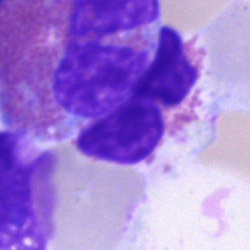Morphological class — eosinophil.